Peripheral blood film.
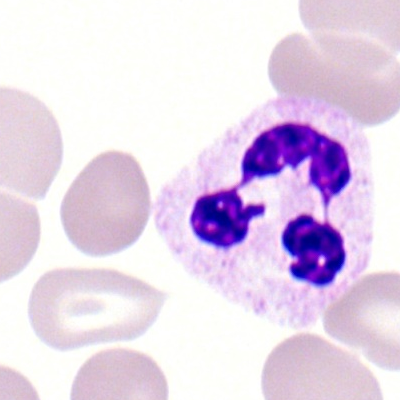

This is a neutrophil (segmented).